Bone marrow aspirate smear.
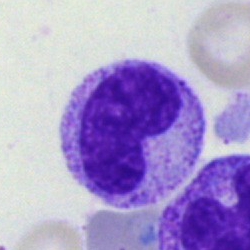 Cell: neutrophil (band).